Cell of interest centered in the field · peripheral blood smear · Romanowsky-stained:
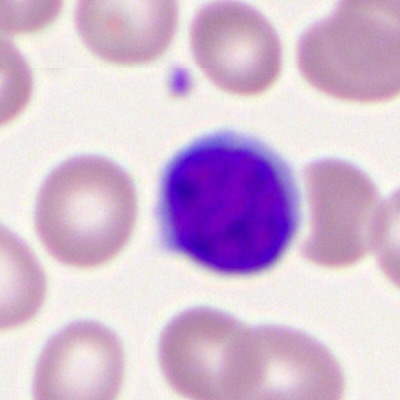 Specimen: peripheral blood smear.
Cell: typical lymphocyte.
Lineage: lymphoid.